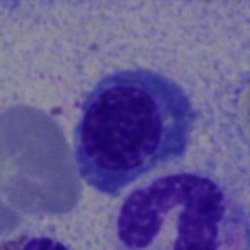

Classification: nucleated red cell.